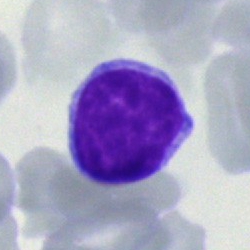Classification = lymphocyte.